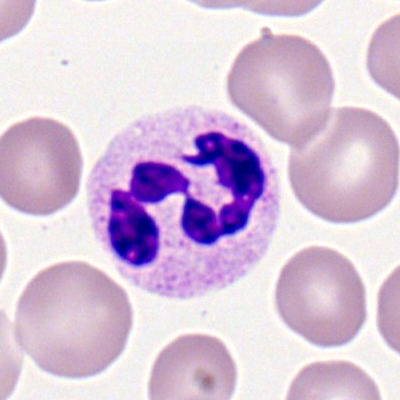

Cell type: neutrophil (segmented).